Bone marrow smear. Cropped around one cell:
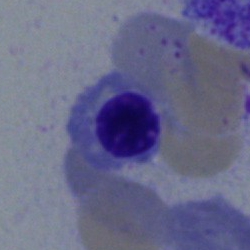
Specimen: bone marrow smear.
Cell type: normoblast.
Lineage: erythroid.